Bone marrow aspirate smear — 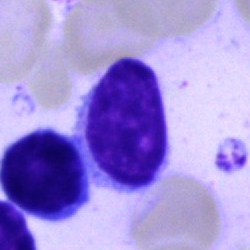
Impression — lymphocyte.